Bone marrow smear: 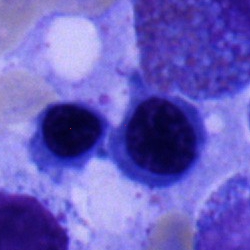Morphology consistent with a lymphocyte.